Bone marrow aspirate smear:
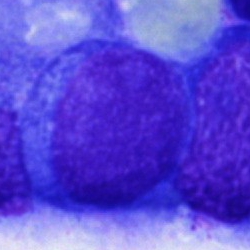Q: What cell is this?
A: Blast.